Cell of interest centered in the field; brightfield microscopy, 40× oil immersion; bone marrow aspirate smear:
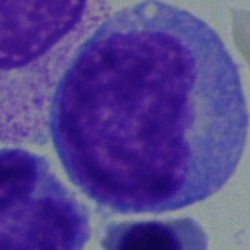
Specimen: bone marrow smear.
Morphological class: blast.